May-Grünwald-Giemsa stain; bone marrow smear:
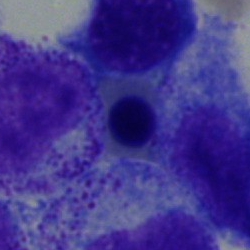

Morphology consistent with a nucleated red cell.